Bone marrow aspirate smear
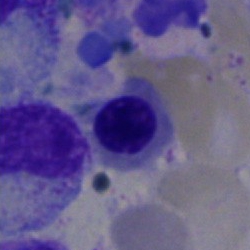

{"cell_type": "normoblast"}